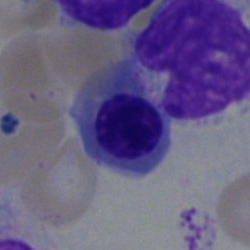

Impression — erythroblast.